Peripheral blood film · brightfield, 100× oil-immersion objective: 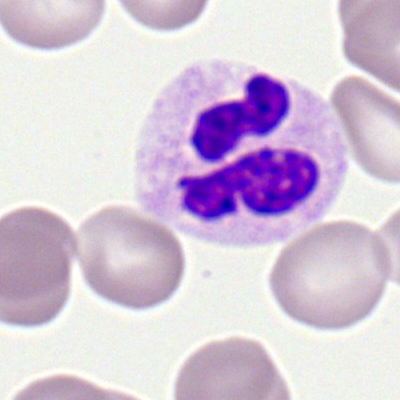 Morphology consistent with a polymorphonuclear neutrophil.